Bone marrow aspirate smear — 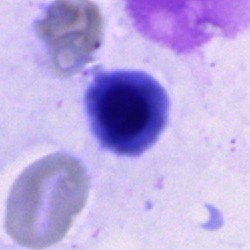
Morphological class — normoblast.